Peripheral blood film. Cropped around one cell
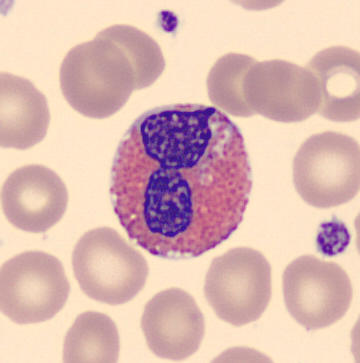 Specimen: peripheral blood smear.
Cell type: eosinophilic granulocyte.
Lineage: myeloid.